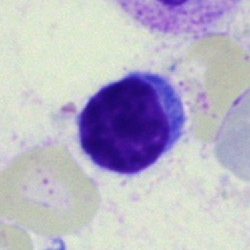
A lymphocyte on a bone marrow smear.